Bone marrow aspirate smear:
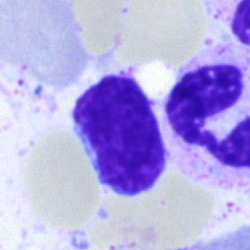A lymphocyte.